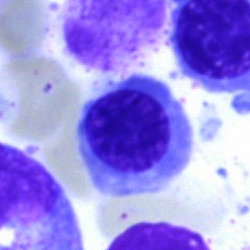 Bone marrow aspirate smear, cell at the center — normoblast.